Bone marrow aspirate smear — 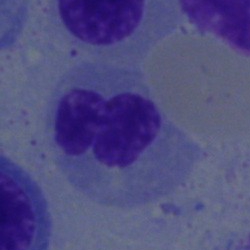A nucleated red blood cell.